Bone marrow aspirate smear.
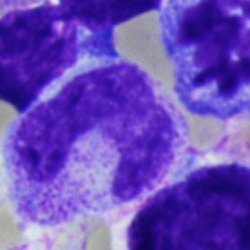 Cell at the center identified as a band-form neutrophil.